Bone marrow smear
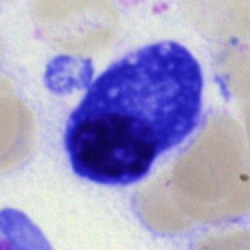

The cell shown is a plasmacyte.